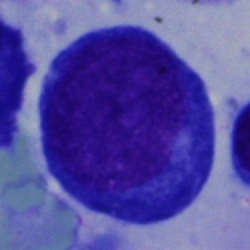

Cell type — proerythroblast.